Bone marrow aspirate smear; single-cell crop; 250×250 px.
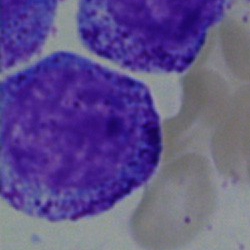Morphology — progranulocyte.